Bone marrow smear
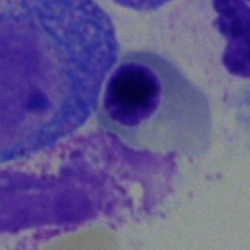Morphological class: erythroblast.